Bone marrow smear.
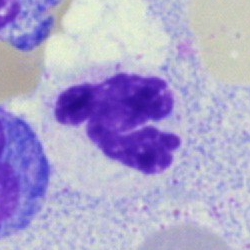Showing a segmented neutrophil.